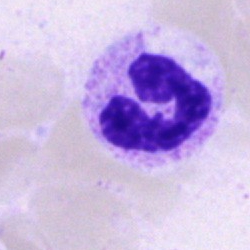 A segmented neutrophil.